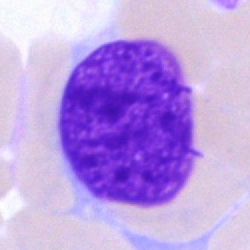

Specimen: bone marrow aspirate smear.
Cell type: artifact.